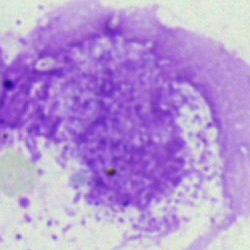
Q: What is shown here?
A: Artefact.